Bone marrow smear.
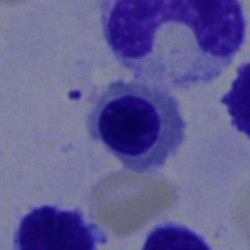

Showing an erythroblast.